Bone marrow aspirate smear — 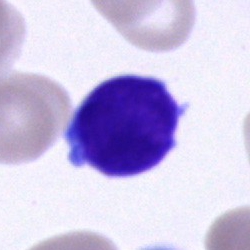

Cell type = lymphocyte.